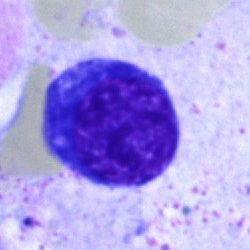

Morphology consistent with an erythroblast.